Bone marrow smear — 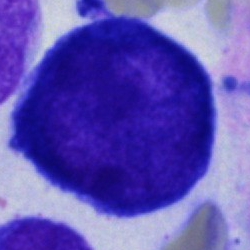
Q: What type of cell is this?
A: Proerythroblast.